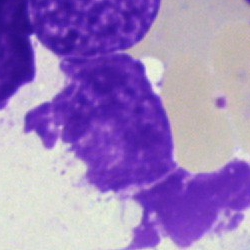 Specimen: bone marrow aspirate smear.
Classification: artefact.